Bone marrow smear. Brightfield, 40× oil-immersion objective
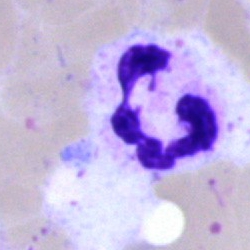
Q: What cell is this?
A: It is a polymorphonuclear neutrophil.